Bone marrow aspirate smear:
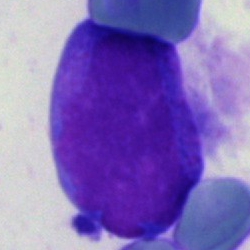

Specimen: bone marrow smear.
Classification: blast cell.